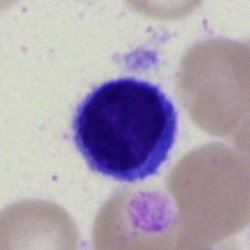The cell shown is a lymphocyte.